Bone marrow aspirate smear.
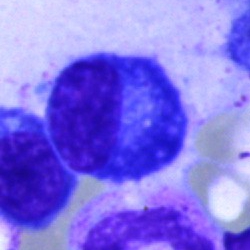
Morphological class — plasmacyte.